Bone marrow smear · cell of interest centered in the field.
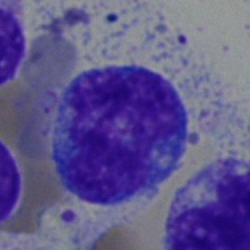
Cell: monocyte.